Bone marrow aspirate smear
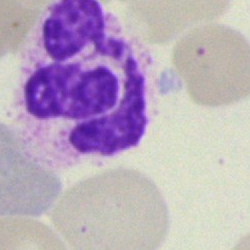
Morphology consistent with a polymorphonuclear neutrophil.